Bone marrow smear · single-cell crop
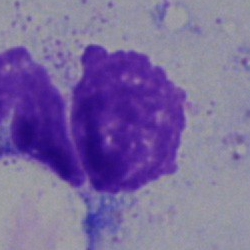 Morphology → artifact.